Bone marrow aspirate smear · 250 by 250 pixels
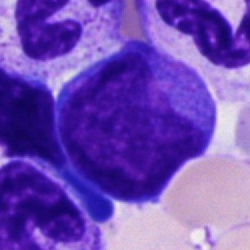Cell type: blast.